Single-cell crop; 40× objective, oil immersion; bone marrow aspirate smear:
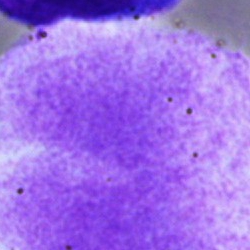 {"cell_type": "artefact"}